Brightfield, 40× oil-immersion objective. Cell of interest centered in the field. Bone marrow aspirate smear.
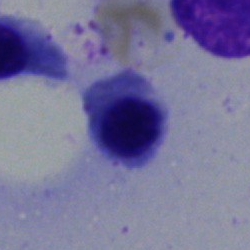 Q: Which cell type is shown here?
A: This is a nucleated red cell.